Bone marrow aspirate smear; 250×250 px; May-Grünwald-Giemsa/Pappenheim stain: 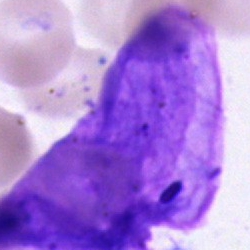 Morphology — artifact.